250×250 px · 40× oil immersion · bone marrow smear: 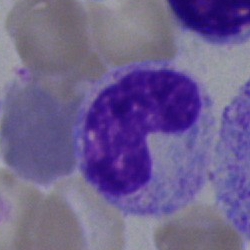
Q: What type of cell is this?
A: A band neutrophil.